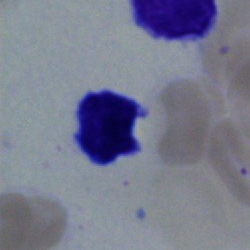

Morphology consistent with a lymphocyte.